Bone marrow smear · 250×250 px
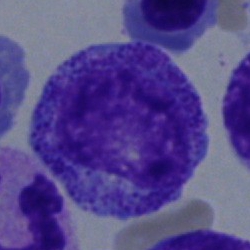
Cell at the center identified as a promyelocyte.